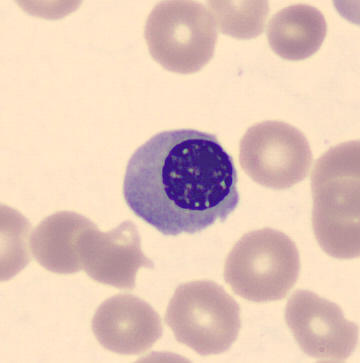 Preparation: Peripheral blood smear.

An erythroblast.